40× objective, oil immersion. Bone marrow smear. 250 by 250 pixels: 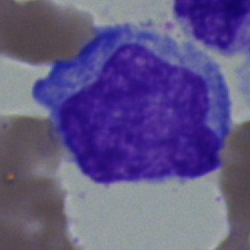 Showing a blast cell.